Peripheral blood film:
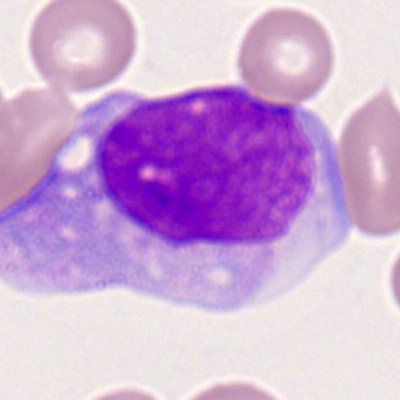
Q: What type of cell is this?
A: This is a monocyte.